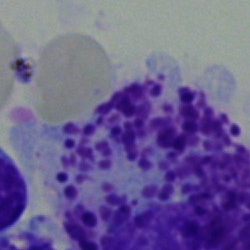

Q: What is the morphological classification of this cell?
A: It is a cell not matching the other categories.